Bone marrow smear:
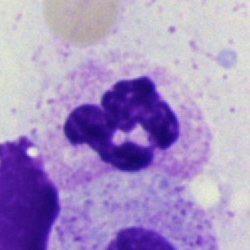The cell shown is a neutrophil (segmented).